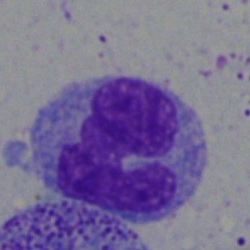
The classification is monocyte.